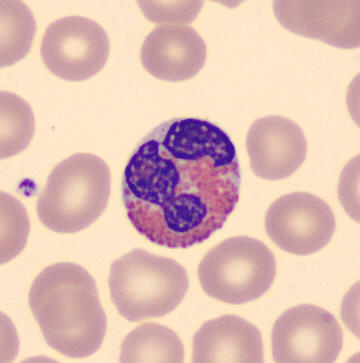
An eosinophil.

Peripheral blood film.